Bone marrow aspirate smear; field centered on one cell.
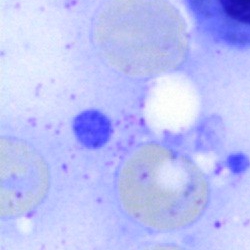

Q: What is shown here?
A: This is an artifact.